Bone marrow aspirate smear
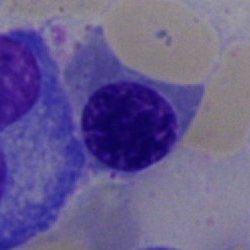

Showing an erythroblast.